Bone marrow aspirate smear — 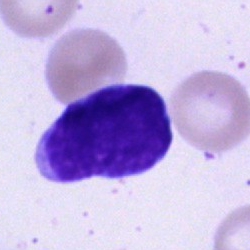Impression — lymphocyte.